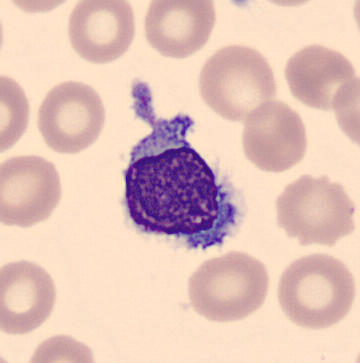

Preparation: Peripheral blood smear · CellaVision DM96.

A lymphocyte.